Image size 250×250 · bone marrow smear.
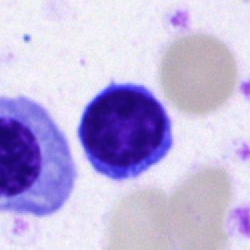Cell type: lymphocyte.